Bone marrow aspirate smear · 250 by 250 pixels · 40× objective, oil immersion: 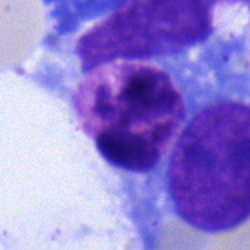

Q: Which cell type is shown here?
A: A basophilic granulocyte.